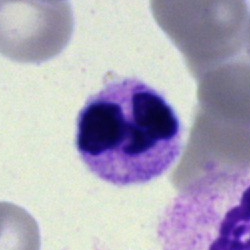 Classification = segmented neutrophil.